Bone marrow aspirate smear. 40× oil immersion:
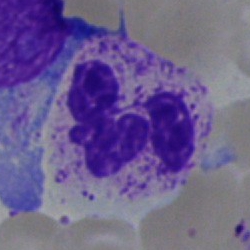

Specimen: bone marrow aspirate smear.
Classification: neutrophil (segmented).